Brightfield, 40× oil-immersion objective · bone marrow aspirate smear — 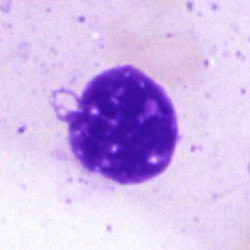

Q: What is shown here?
A: It is an artifact.